Bone marrow aspirate smear — 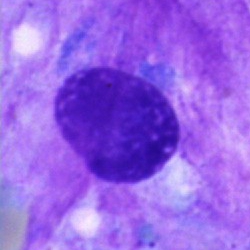

Showing an artifact.